Bone marrow smear; 250×250 px
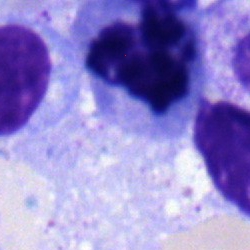Specimen: bone marrow aspirate smear.
Morphological class: nucleated red blood cell.
Lineage: erythroid.